Peripheral blood smear: 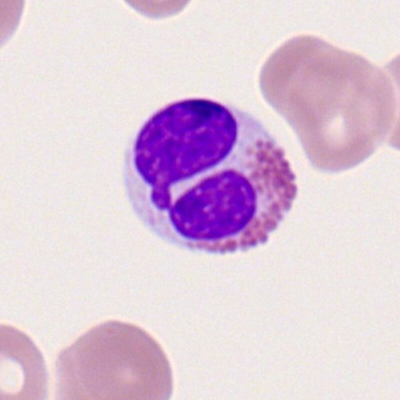An eosinophilic granulocyte.